Peripheral blood smear:
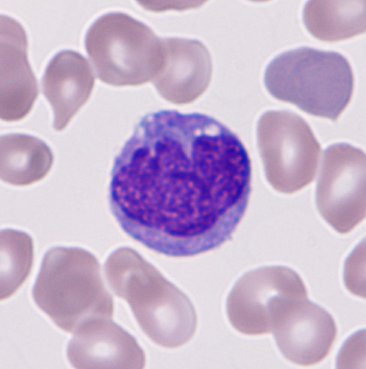

Cell type — monocyte.